Bone marrow aspirate smear
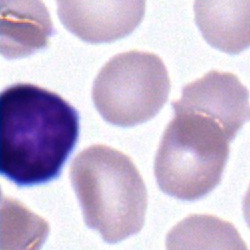
Morphology consistent with a lymphocyte.